Bone marrow smear
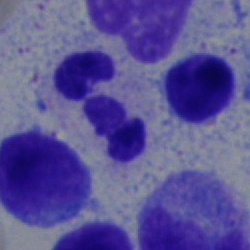

Cell at the center identified as a segmented neutrophil.